Bone marrow smear · 250×250 px · MGG-stained: 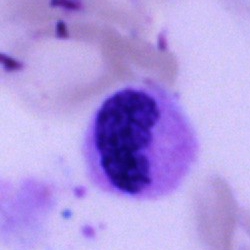The cell shown is a segmented neutrophil.